Bone marrow aspirate smear.
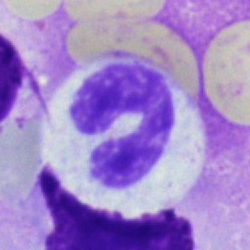
The classification is polymorphonuclear neutrophil.